Cropped around one cell · peripheral blood film: 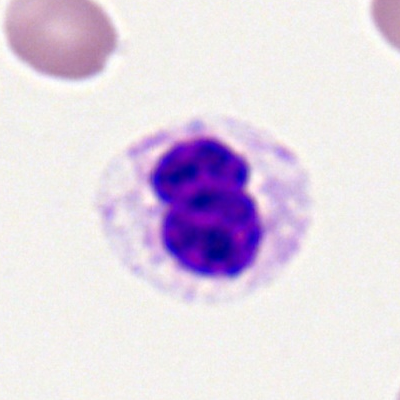A polymorphonuclear neutrophil.